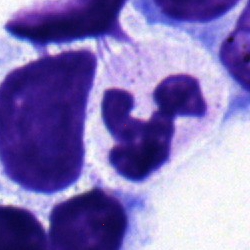 Specimen: bone marrow smear.
Classification: neutrophil (segmented).
Lineage: myeloid.